Bone marrow aspirate smear; May-Grünwald-Giemsa stain — 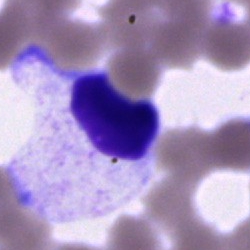

Cell at the center identified as an artifact.